Bone marrow smear; MGG-stained.
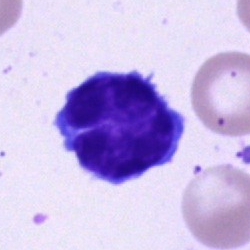
{"cell_type": "lymphocyte"}